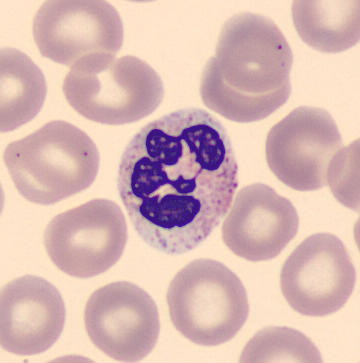Specimen: peripheral blood film.
Morphological class: segmented neutrophil. Preparation: Imaged on a CellaVision DM96 analyser.